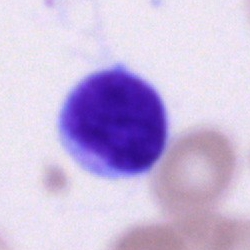

Single-cell crop from a bone marrow smear: lymphocyte.